Bone marrow smear
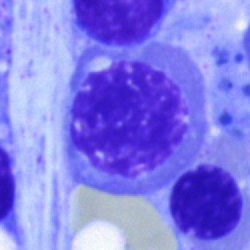
Showing a normoblast.